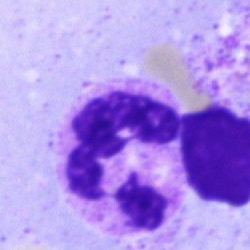

Bone marrow aspirate smear, cell at the center — segmented neutrophil.